Bone marrow aspirate smear:
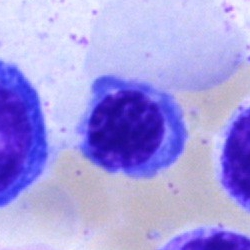
Normoblast.